Bone marrow aspirate smear; single-cell crop; image size 250×250:
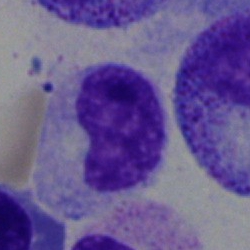
Stab cell.